Peripheral blood smear.
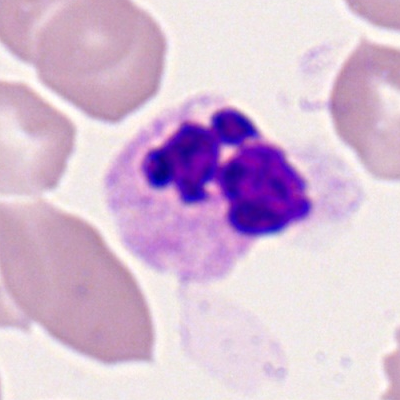

Specimen: peripheral blood film.
Cell: polymorphonuclear neutrophil.